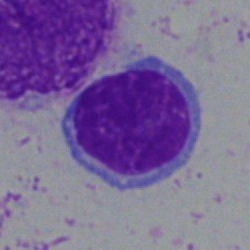Morphology consistent with a lymphocyte.